Bone marrow smear · 250×250:
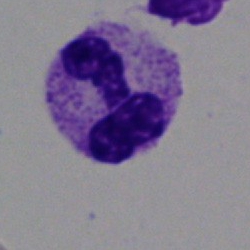

Morphology — segmented neutrophil.